MGG-stained; bone marrow aspirate smear — 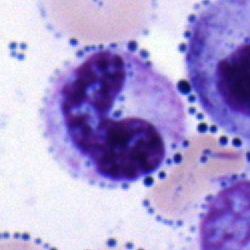

Impression → band neutrophil.